Bone marrow smear:
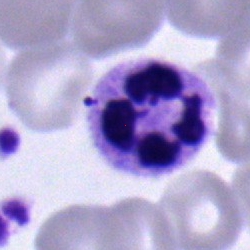
Morphology — polymorphonuclear neutrophil.